Bone marrow aspirate smear.
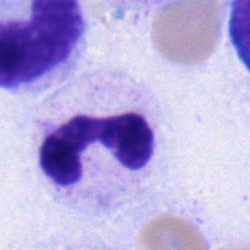 Q: What type of cell is this?
A: Band-form neutrophil.